Peripheral blood smear — 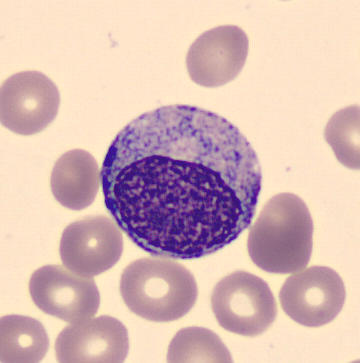

Specimen: peripheral blood film.
Cell type: myelocyte.
Lineage: myeloid.